Bone marrow smear: 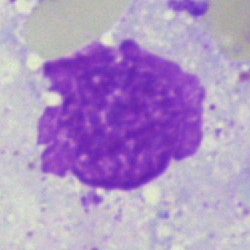
The cell is artefact.